Bone marrow aspirate smear; single-cell crop:
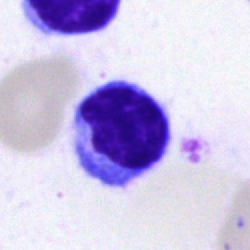

Impression — lymphocyte.